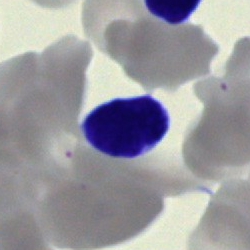

Specimen: bone marrow smear.
Morphological class: lymphocyte.
Lineage: lymphoid.